250×250 px. Bone marrow aspirate smear:
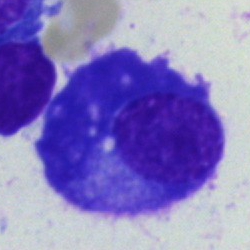

Cell at the center identified as a plasmacyte.